250×250 px; bone marrow aspirate smear.
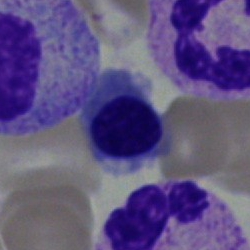
Showing an erythroblast.